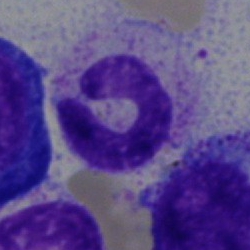

Classification = polymorphonuclear neutrophil.